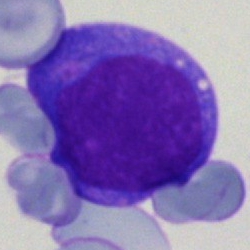The cell type is blast cell.